Cell of interest centered in the field; bone marrow smear.
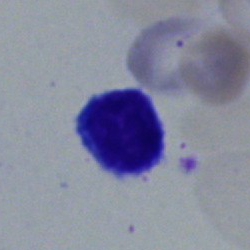

{"cell_type": "lymphocyte"}